Bone marrow smear
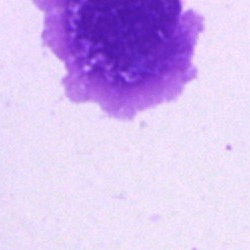

Morphological class — artefact.